Bone marrow aspirate smear · 40× oil immersion · 250×250 px — 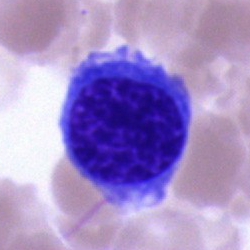

The classification is normoblast.